May-Grünwald-Giemsa/Pappenheim stain; bone marrow aspirate smear; brightfield microscopy, 40× oil immersion — 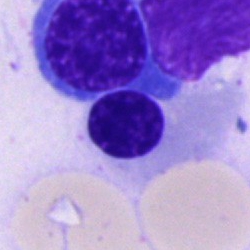Q: What is the morphological classification of this cell?
A: A nucleated red cell.